Bone marrow smear. Single-cell crop:
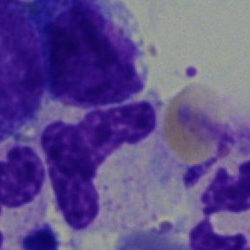
Classification = band neutrophil.